Cell of interest centered in the field. Bone marrow aspirate smear: 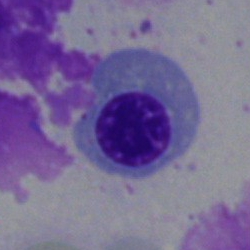The cell is normoblast.